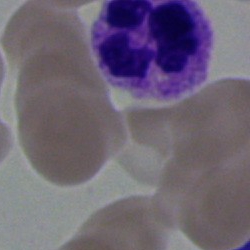Specimen: bone marrow smear.
Classification: neutrophil (segmented).
Lineage: myeloid.